Cell of interest centered in the field. Bone marrow aspirate smear — 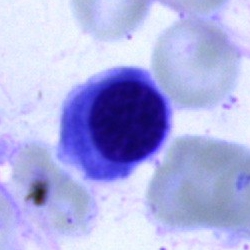

Morphology → nucleated red cell.